Bone marrow smear. 250 by 250 pixels.
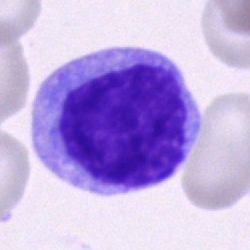Morphology — unidentifiable cell.